Bone marrow smear:
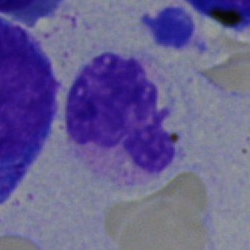
Morphology consistent with a segmented neutrophil.